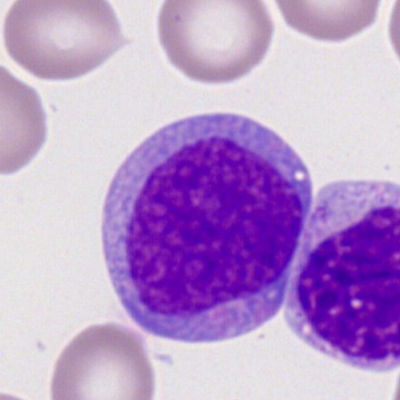 Q: What is the morphological classification of this cell?
A: This is a myeloblast.